Bone marrow aspirate smear
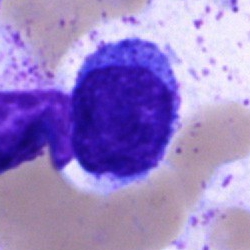 Morphological class: lymphocyte.